Bone marrow smear: 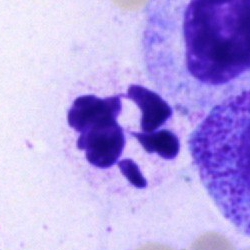 Classification — neutrophil (segmented).